Bone marrow smear: 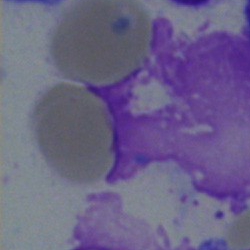
Cell = artifact.